Field centered on one cell · bone marrow aspirate smear: 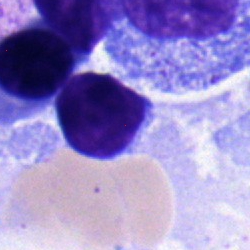

Q: What type of cell is this?
A: A lymphocyte.